Bone marrow aspirate smear: 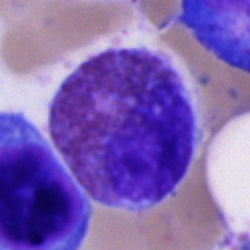This is an eosinophil.